Bone marrow smear. Brightfield, 40× oil-immersion objective: 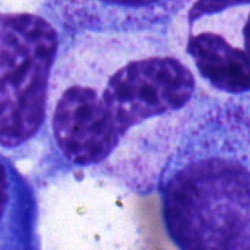 Q: What is the morphological classification of this cell?
A: This is a band neutrophil.